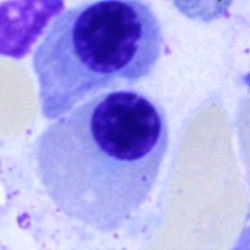
Morphological class — nucleated red blood cell.